Single-cell crop. Bone marrow aspirate smear — 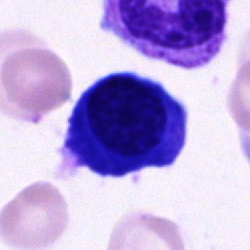
Cell type = plasma cell.